250×250 · bone marrow smear · cell of interest centered in the field — 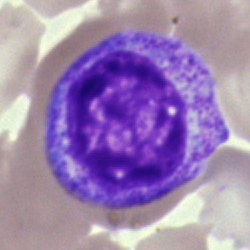 This is a myelocyte.